Bone marrow aspirate smear.
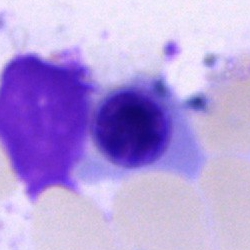
Specimen: bone marrow smear.
Morphological class: normoblast.